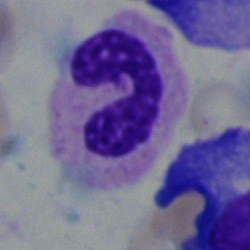
Showing a stab cell.